Brightfield, 40× oil-immersion objective. Bone marrow aspirate smear
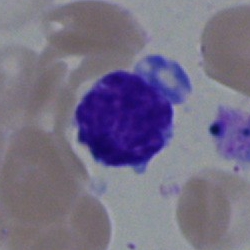
Cell: lymphocyte.